Bone marrow smear: 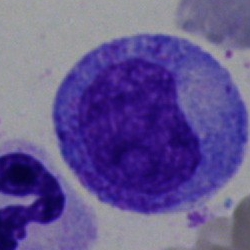
Q: Identify the cell.
A: Promyelocyte.